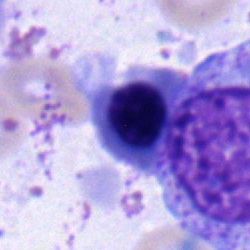 Impression — nucleated red blood cell.